May-Grünwald-Giemsa stain; bone marrow aspirate smear
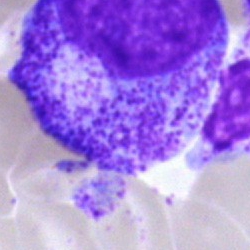Q: What is shown here?
A: This is a progranulocyte.